Bone marrow smear · Pappenheim-stained:
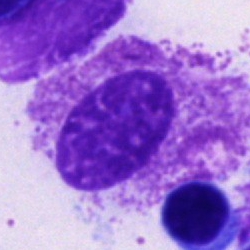
Morphological class = other cell type.